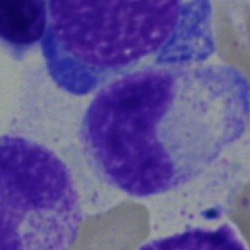{"cell_type": "metamyelocyte", "lineage": "myeloid"}